Bone marrow smear: 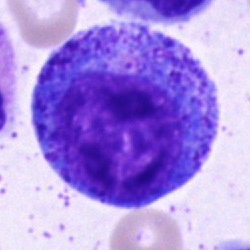 Impression → promyelocyte.